Bone marrow smear:
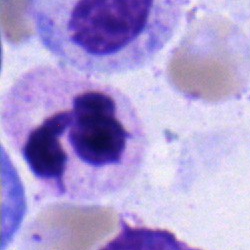Q: What type of cell is this?
A: A neutrophil (segmented).